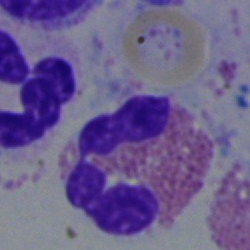
Specimen: bone marrow aspirate smear.
Classification: eosinophilic granulocyte.
Lineage: myeloid.